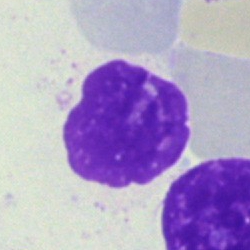

Specimen: bone marrow smear.
Cell type: artefact.